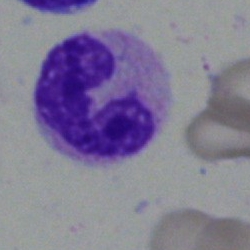
This is a neutrophil (segmented).